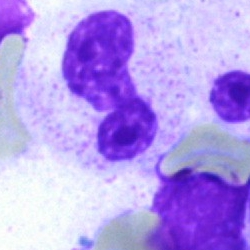 This is a neutrophil (segmented).